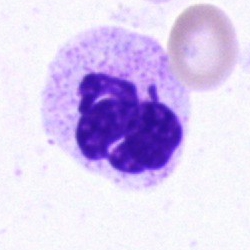

The morphological class is polymorphonuclear neutrophil.